May-Grünwald-Giemsa stain. Bone marrow smear:
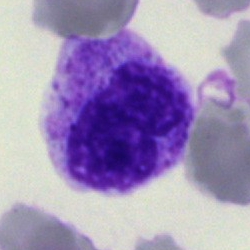 Q: Which cell type is shown here?
A: Segmented neutrophil.